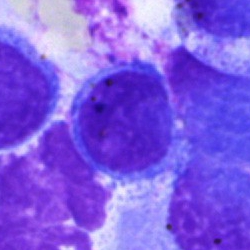

Q: Identify the cell.
A: It is a lymphocyte.